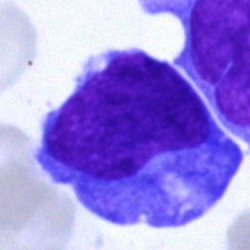Single-cell crop from a bone marrow smear: blast cell.